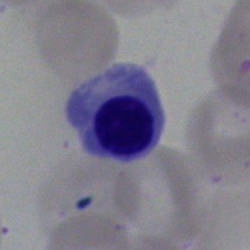

Cell type = erythroblast.